Bone marrow smear
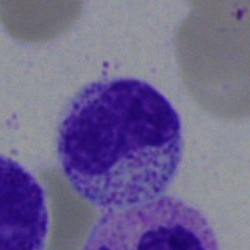
Morphological class = metamyelocyte.